Bone marrow aspirate smear: 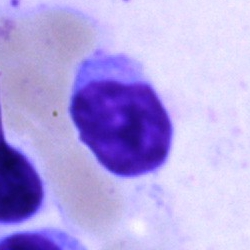A lymphocyte.